Image size 250×250. May-Grünwald-Giemsa stain. Bone marrow aspirate smear.
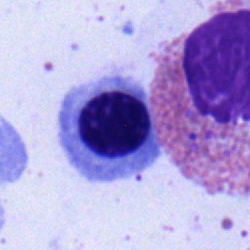

Cell at the center identified as an erythroblast.